Pappenheim-stained; bone marrow aspirate smear: 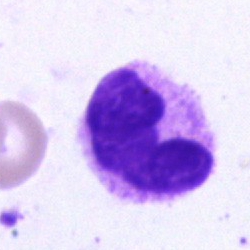 Morphology consistent with a neutrophil (segmented).